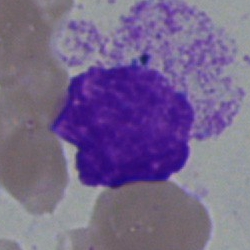This is a myelocyte.